Brightfield microscopy, 40× oil immersion. Bone marrow smear: 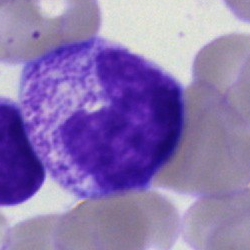

Q: Identify the cell.
A: This is a metamyelocyte.